Brightfield microscopy, 40× oil immersion. Bone marrow aspirate smear. May-Grünwald-Giemsa/Pappenheim stain: 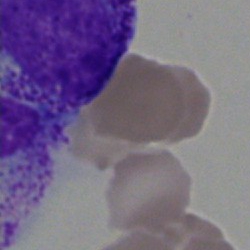 Q: What is shown here?
A: Unidentifiable cell.